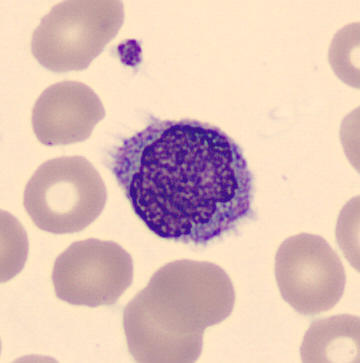
Acquisition: Peripheral blood film; automated cell imaging (CellaVision DM96); 360×363.
Cell: monocyte.